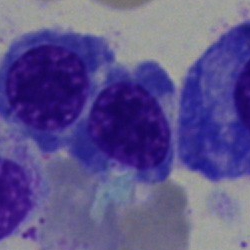Q: Identify the cell.
A: It is a nucleated red cell.